250×250. Bone marrow smear. Cell of interest centered in the field
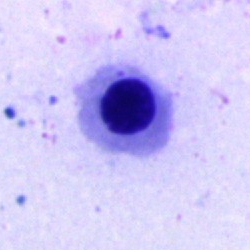
Q: Which cell type is shown here?
A: It is an erythroblast.